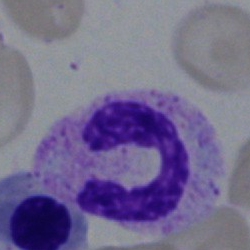

Single-cell crop from a bone marrow smear: polymorphonuclear neutrophil.